Brightfield, 40× oil-immersion objective · bone marrow aspirate smear:
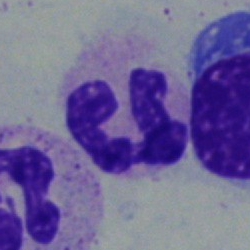
Q: What type of cell is this?
A: This is a polymorphonuclear neutrophil.